Bone marrow aspirate smear · brightfield, 40× oil-immersion objective — 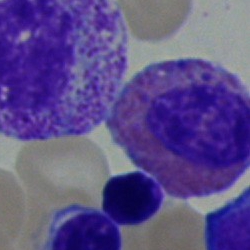

Q: What cell is this?
A: This is an eosinophil.